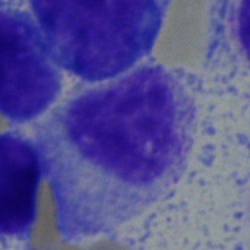 Morphology consistent with a myelocyte.